Bone marrow aspirate smear · cropped around one cell.
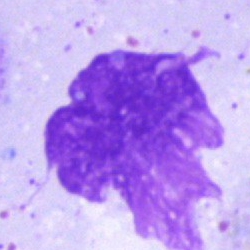
Cell type — artefact.